Bone marrow aspirate smear. Field centered on one cell: 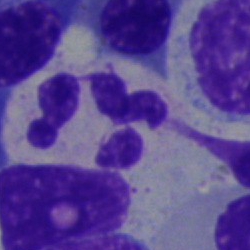The cell type is neutrophil (segmented).